Bone marrow aspirate smear:
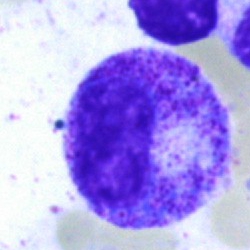The cell is myelocyte.